Bone marrow smear. Field centered on one cell — 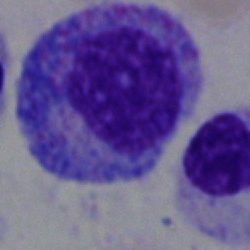

{"cell_type": "progranulocyte"}